Bone marrow smear; Pappenheim-stained: 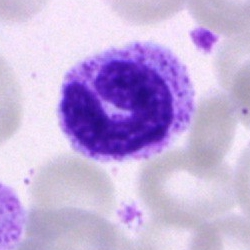 Morphology — stab cell.